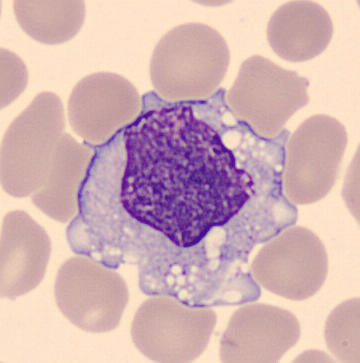
{"cell_type": "monocyte"} 360×363 px. Peripheral blood smear.